Bone marrow aspirate smear
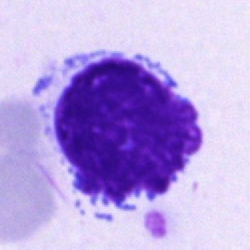

Showing an artefact.